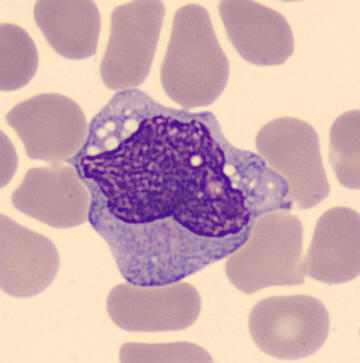 Specimen: peripheral blood film.
Cell type: monocyte.
Lineage: myeloid.

MGG stain.